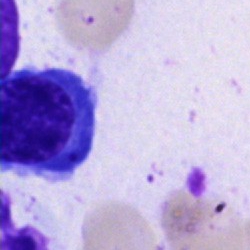 Cell type = erythroblast.